Romanowsky stain · peripheral blood smear
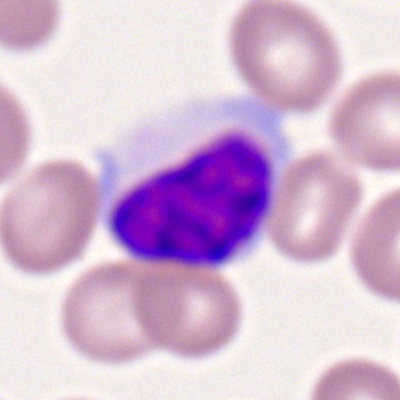
Q: What is the morphological classification of this cell?
A: This is a lymphocyte.